Bone marrow aspirate smear
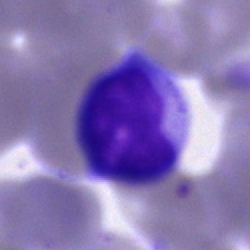 Cell: lymphocyte.